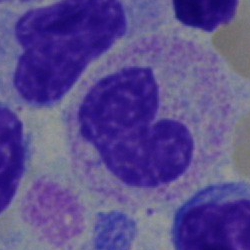

Classification = band neutrophil.